Bone marrow smear: 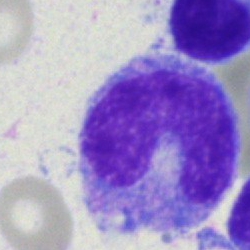
Monocyte.